Brightfield, 40× oil-immersion objective · 250×250 · bone marrow aspirate smear — 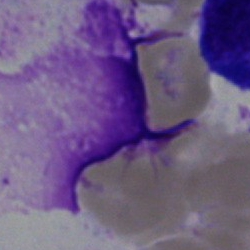An artefact.